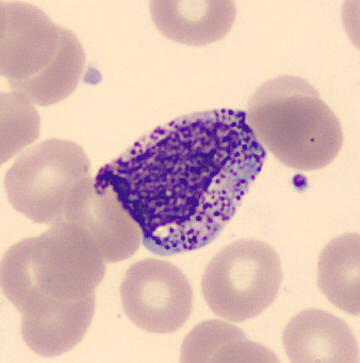{"cell_type": "myelocyte", "lineage": "myeloid"} Image: Peripheral blood smear.